40× oil immersion; single-cell crop; bone marrow aspirate smear.
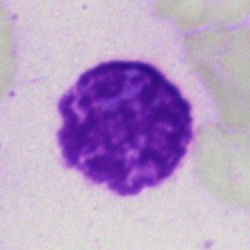 Classification: artefact.